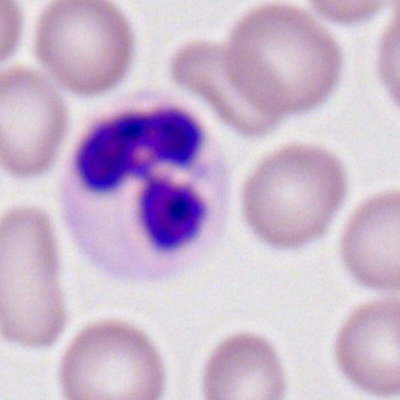

Cell at the center identified as a segmented neutrophil.